Cropped around one cell · MGG-stained · bone marrow smear:
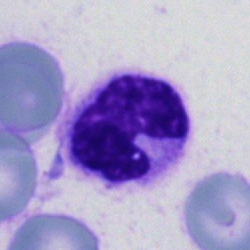
Q: Which cell type is shown here?
A: A segmented neutrophil.